MGG stain · peripheral blood film:
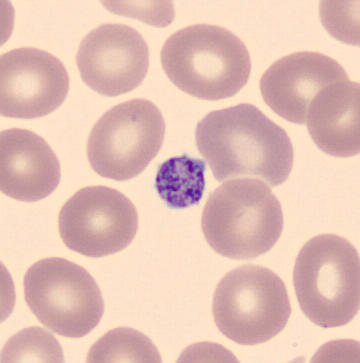Cell type = platelet (thrombocyte).